MGG-stained · bone marrow smear
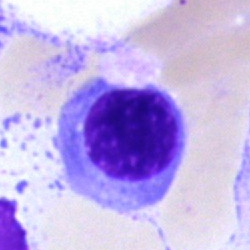{"cell_type": "normoblast", "lineage": "erythroid"}